Bone marrow aspirate smear — 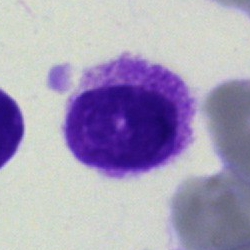

Classification: artifact.